Single-cell crop. Bone marrow aspirate smear. Image size 250×250
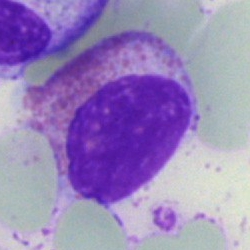
Q: Identify the cell.
A: An eosinophilic granulocyte.